100× oil immersion · peripheral blood film · single-cell crop: 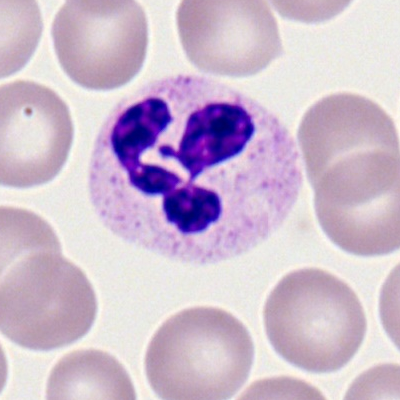

The cell shown is a polymorphonuclear neutrophil.